Cropped around one cell. Bone marrow smear: 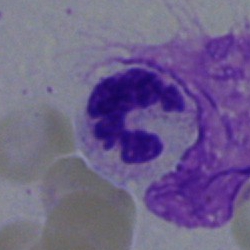Impression → segmented neutrophil.